Bone marrow aspirate smear
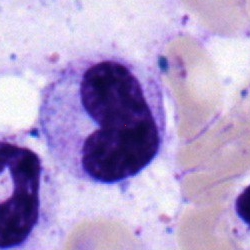 Specimen: bone marrow aspirate smear.
Cell: neutrophil (band).